Bone marrow smear: 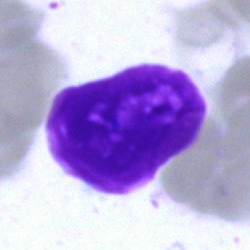This is an artefact.